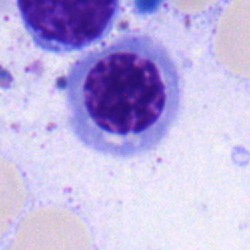
Specimen: bone marrow smear.
Cell: nucleated red blood cell.